Bone marrow smear.
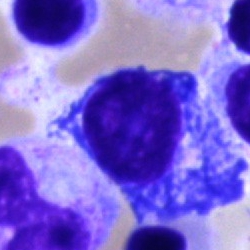
Q: What cell is this?
A: This is a plasmacyte.